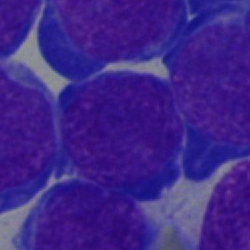Bone marrow aspirate smear, cell at the center — blast.